Brightfield, 40× oil-immersion objective; bone marrow aspirate smear
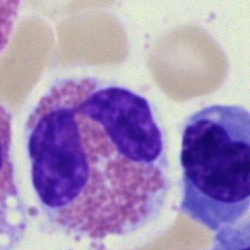Specimen: bone marrow aspirate smear.
Classification: eosinophilic granulocyte.